Bone marrow smear; MGG-stained; 40× oil immersion
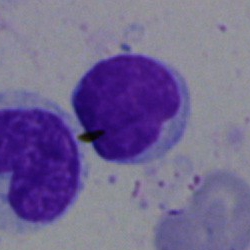Classification = lymphocyte.